Bone marrow smear — 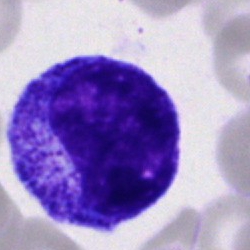
Cell = promyelocyte.